Bone marrow smear — 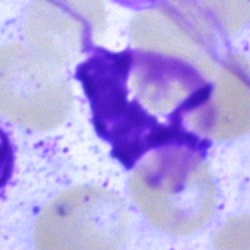Cell at the center identified as an artefact.